Bone marrow aspirate smear; brightfield microscopy, 40× oil immersion:
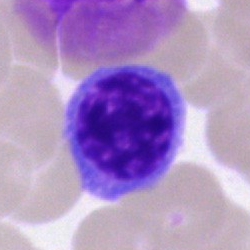
This is an erythroblast.